Brightfield microscopy, 40× oil immersion · 250×250 px · bone marrow smear:
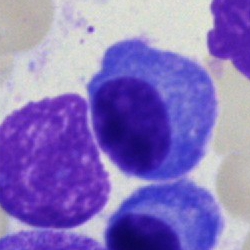

{"cell_type": "plasmacyte", "lineage": "lymphoid"}